Bone marrow smear. 40× oil immersion
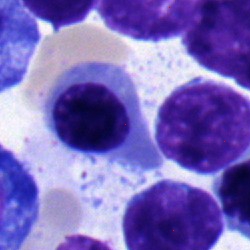Impression — nucleated red cell.